Bone marrow aspirate smear:
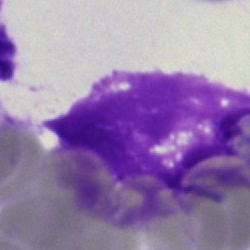Cell at the center identified as an artifact.